Bone marrow smear · 40× oil immersion: 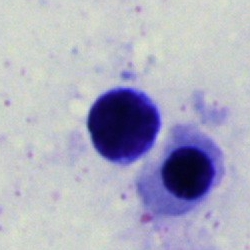

Showing an erythroblast.